Bone marrow smear — 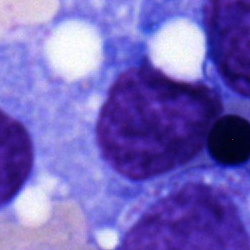
Cell type — lymphocyte.